May-Grünwald-Giemsa stain. Bone marrow smear:
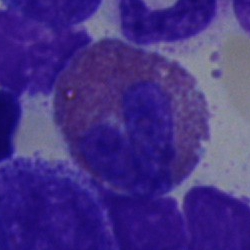The cell is eosinophilic granulocyte.